May-Grünwald-Giemsa stain; bone marrow smear; image size 250×250: 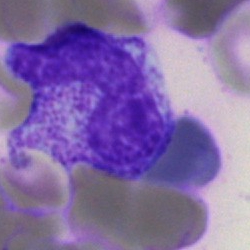
The classification is band-form neutrophil.